MGG-stained; bone marrow aspirate smear — 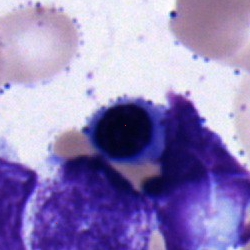The classification is nucleated red cell.